Bone marrow aspirate smear — 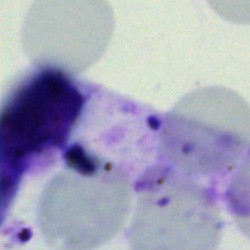 Morphological class: artifact.